Bone marrow smear; cell of interest centered in the field.
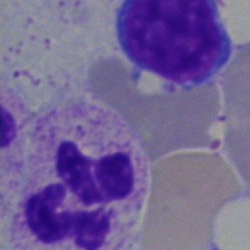 Showing a neutrophil (segmented).